Brightfield, 40× oil-immersion objective · bone marrow smear:
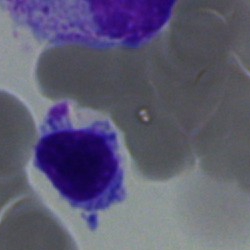 Morphology — lymphocyte.